40× oil immersion. Bone marrow aspirate smear
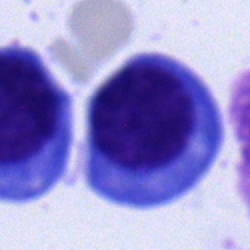

Specimen: bone marrow aspirate smear.
Morphological class: nucleated red cell.
Lineage: erythroid.